40× oil immersion · bone marrow aspirate smear
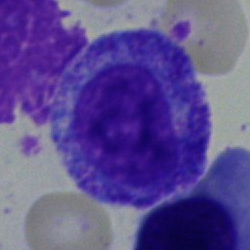Cell type — myelocyte.